Bone marrow aspirate smear:
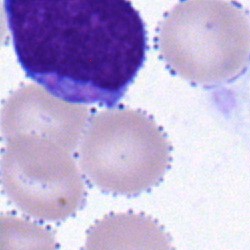

Impression — blast.